Bone marrow smear:
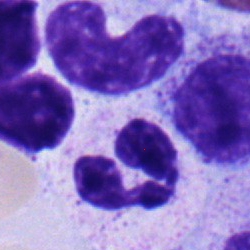Proerythroblast.